Bone marrow aspirate smear; May-Grünwald-Giemsa stain
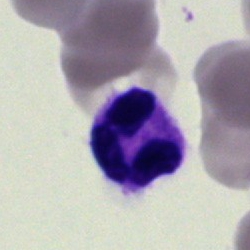Impression — lymphocyte.